May-Grünwald-Giemsa/Pappenheim stain · cell of interest centered in the field · bone marrow smear — 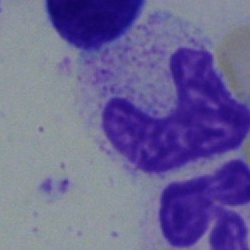
Q: What is the morphological classification of this cell?
A: Band-form neutrophil.